Bone marrow smear; May-Grünwald-Giemsa/Pappenheim stain:
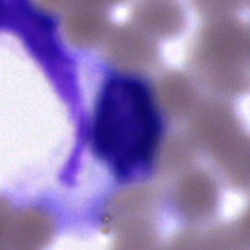 Showing an artifact.